Bone marrow smear.
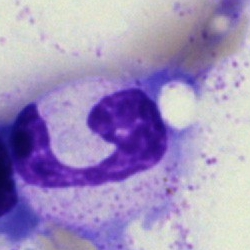

Classification: polymorphonuclear neutrophil.